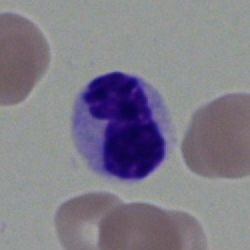 Impression → polymorphonuclear neutrophil.